Bone marrow smear
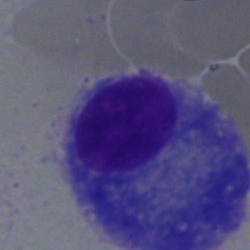

Cell type: plasma cell.